Bone marrow smear:
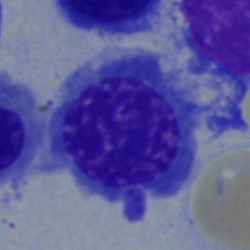 Erythroblast.